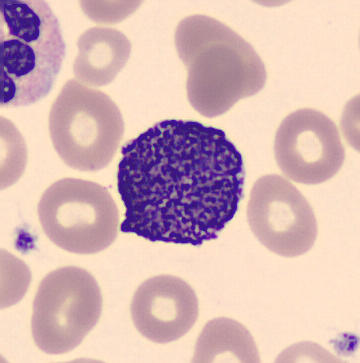
Basophil.
Acquisition: Imaged on a CellaVision DM96 analyser · peripheral blood film.